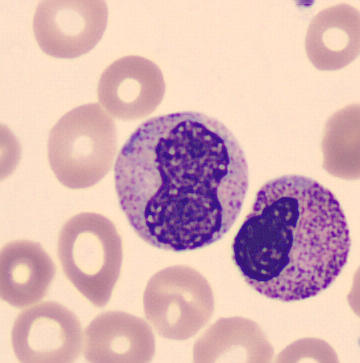
Metamyelocyte. Preparation: Peripheral blood smear.